Bone marrow aspirate smear
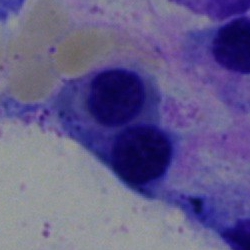

Specimen: bone marrow aspirate smear.
Morphological class: nucleated red blood cell.
Lineage: erythroid.